Brightfield microscopy, 40× oil immersion. Bone marrow aspirate smear: 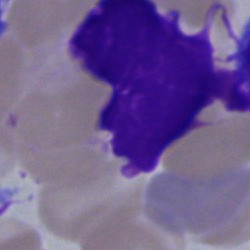Specimen: bone marrow aspirate smear.
Cell type: artefact.